Bone marrow aspirate smear: 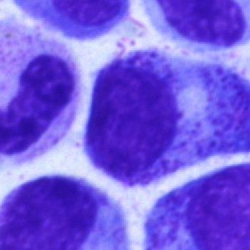

Showing a progranulocyte.